Bone marrow aspirate smear
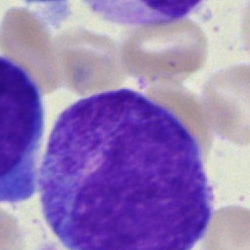

{"cell_type": "promyelocyte", "lineage": "myeloid"}